Bone marrow smear — 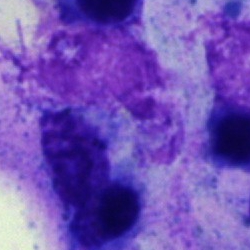Cell: artefact.